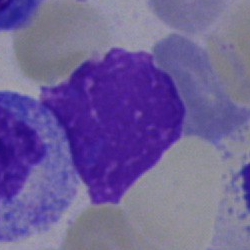The classification is artefact.